Cell of interest centered in the field; bone marrow smear.
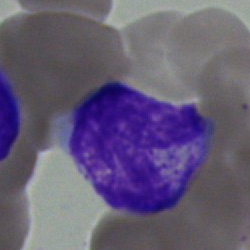
{"cell_type": "metamyelocyte", "lineage": "myeloid"}